Peripheral blood smear
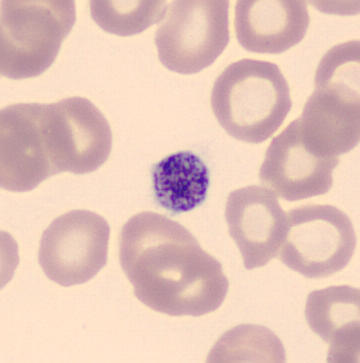

Thrombocyte.